Bone marrow smear · cell of interest centered in the field.
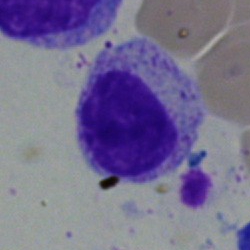 The cell shown is a myelocyte.